Bone marrow aspirate smear.
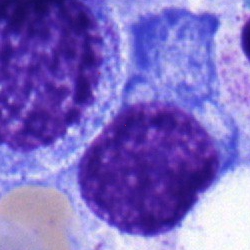

Specimen: bone marrow aspirate smear.
Classification: normoblast.